Bone marrow smear; cropped around one cell; May-Grünwald-Giemsa/Pappenheim stain: 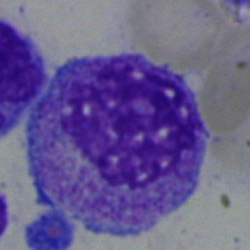

The cell shown is an eosinophilic granulocyte.